Bone marrow smear · single-cell crop:
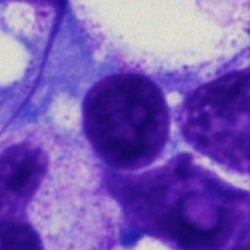Classification = artifact.